Bone marrow aspirate smear · brightfield, 40× oil-immersion objective · image size 250×250
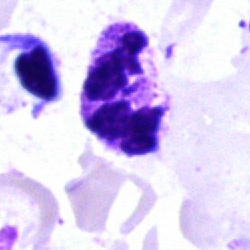

Classification: polymorphonuclear neutrophil.